Bone marrow aspirate smear · 250×250 px · field centered on one cell:
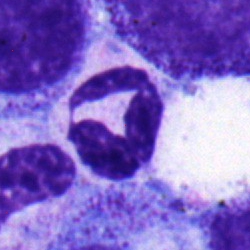

Cell at the center identified as a polymorphonuclear neutrophil.